Bone marrow aspirate smear: 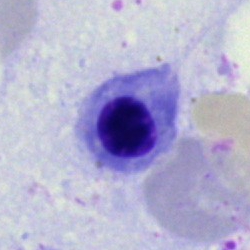Q: What is the morphological classification of this cell?
A: It is a nucleated red cell.